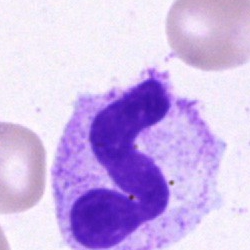 Polymorphonuclear neutrophil.